Bone marrow smear: 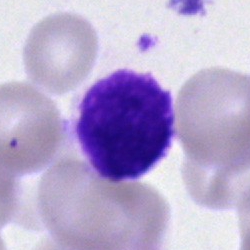

Specimen: bone marrow aspirate smear.
Cell: artefact.